Bone marrow aspirate smear
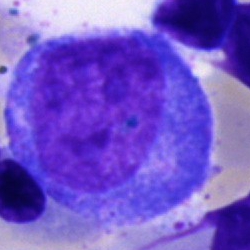The cell shown is a promyelocyte.